Bone marrow aspirate smear
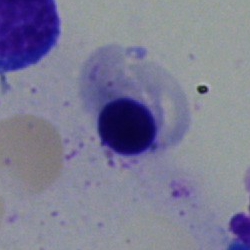A nucleated red blood cell.